Bone marrow aspirate smear: 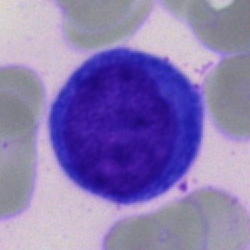
Cell at the center identified as a proerythroblast.